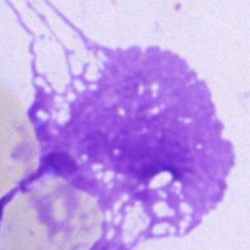This is an artifact.